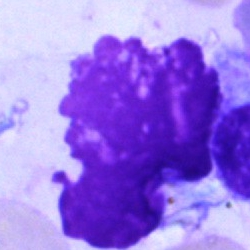

Q: What is shown here?
A: Artefact.